40× objective, oil immersion. Bone marrow smear.
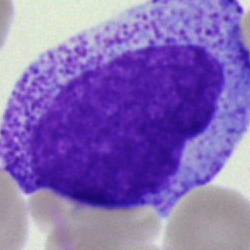 The morphological class is promyelocyte.